40× oil immersion; bone marrow smear; 250×250 px.
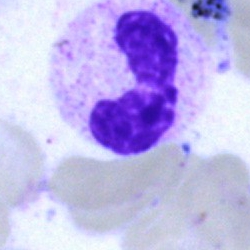 A segmented neutrophil.